Bone marrow smear. 40× objective, oil immersion
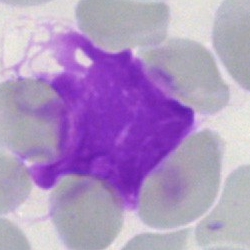
An artifact.